Single-cell crop; bone marrow smear.
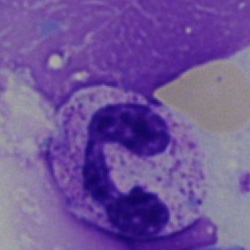
Q: Identify the cell.
A: This is a segmented neutrophil.